MGG-stained; 250×250; bone marrow aspirate smear
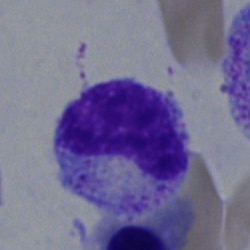

Specimen: bone marrow aspirate smear.
Morphological class: metamyelocyte.
Lineage: myeloid.